MGG-stained; 40× objective, oil immersion; bone marrow smear — 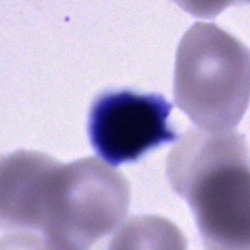
Unidentifiable cell.